Bone marrow smear:
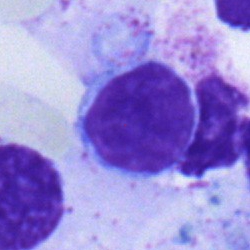
Morphology consistent with a lymphocyte.